May-Grünwald-Giemsa/Pappenheim stain; bone marrow aspirate smear.
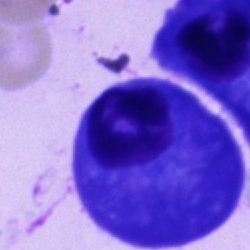 Q: Identify the cell.
A: It is a plasma cell.